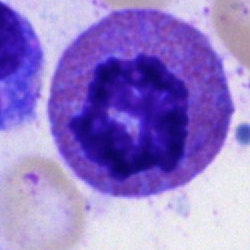 Cell = eosinophilic granulocyte.